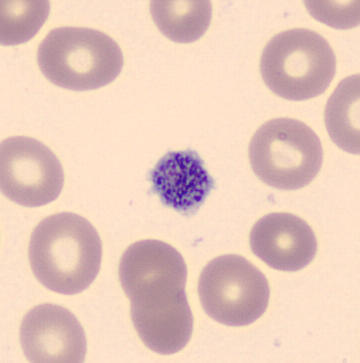360×363 px. Peripheral blood smear. CellaVision DM96.
Morphological class = thrombocyte.